40× objective, oil immersion · bone marrow aspirate smear
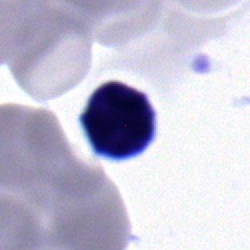
Showing a lymphocyte.